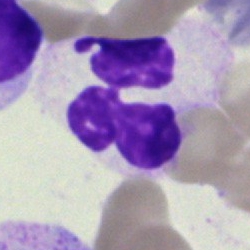

The cell shown is a polymorphonuclear neutrophil.